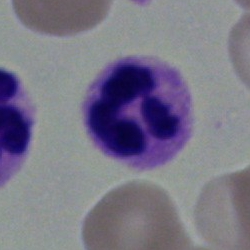
Classification = segmented neutrophil.